Bone marrow smear · 40× objective, oil immersion · May-Grünwald-Giemsa/Pappenheim stain:
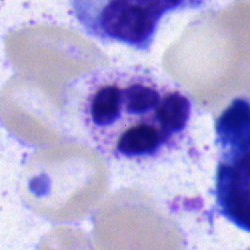This is a neutrophil (segmented).